40× objective, oil immersion. Bone marrow smear:
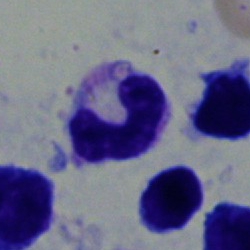 Q: What is shown here?
A: A band neutrophil.